Bone marrow smear:
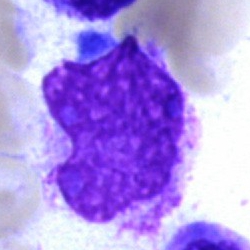
Morphological class: artefact.